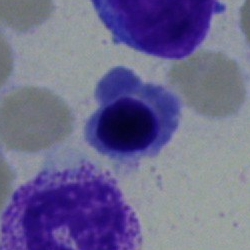 Specimen: bone marrow aspirate smear.
Cell: nucleated red cell.
Lineage: erythroid.